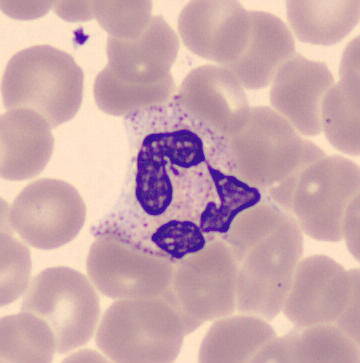

Q: What is the morphological classification of this cell?
A: This is a neutrophil (segmented).